Bone marrow aspirate smear · cropped around one cell · 40× oil immersion — 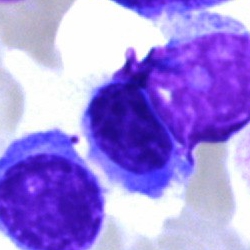
Cell type: normoblast.